Peripheral blood film:
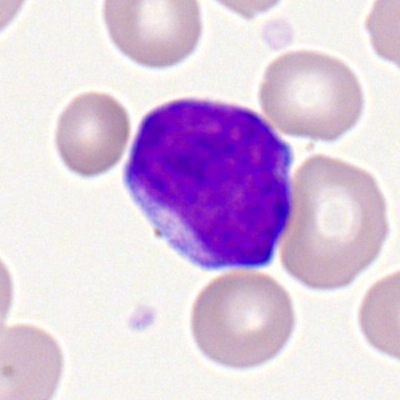Q: What cell is this?
A: It is a myeloblast.